Bone marrow smear.
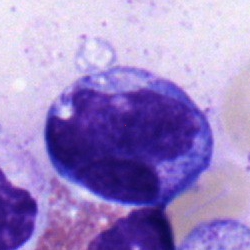 Metamyelocyte.